Bone marrow aspirate smear; 250 by 250 pixels; 40× objective, oil immersion:
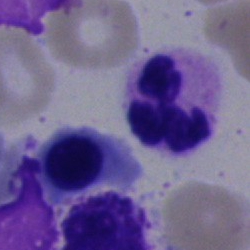 The cell shown is a neutrophil (segmented).